Bone marrow smear.
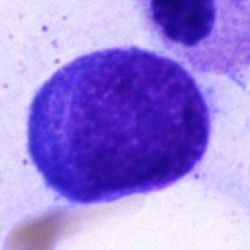 A promyelocyte.